Bone marrow aspirate smear · May-Grünwald-Giemsa/Pappenheim stain · brightfield, 40× oil-immersion objective.
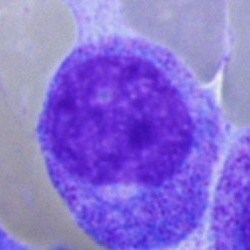
This is a progranulocyte.